Bone marrow aspirate smear.
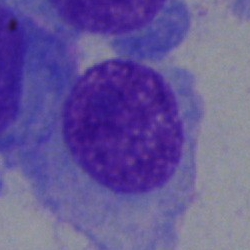 Impression — plasma cell.